Bone marrow aspirate smear: 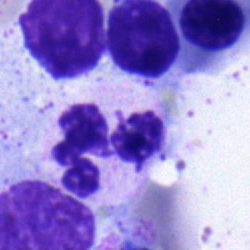 This is a segmented neutrophil.